Bone marrow aspirate smear; cropped around one cell:
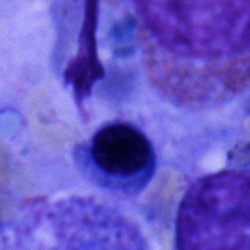

The morphological class is nucleated red blood cell.